Peripheral blood smear:
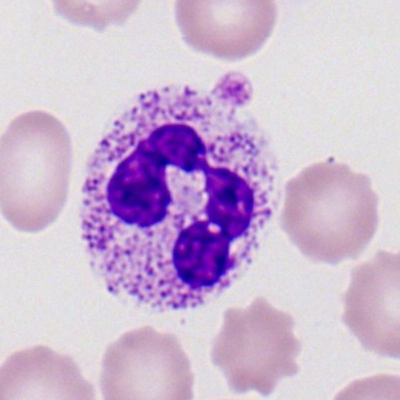

Impression — neutrophil (segmented).